Brightfield microscopy, 40× oil immersion. Bone marrow aspirate smear — 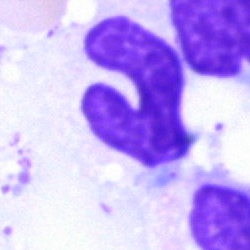 Q: What is shown here?
A: Band neutrophil.